Bone marrow smear
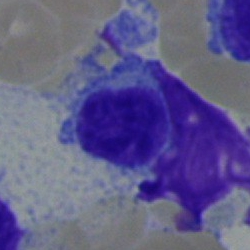The cell shown is a lymphocyte.